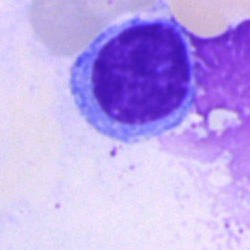 Impression → lymphocyte.